40× objective, oil immersion. May-Grünwald-Giemsa/Pappenheim stain. Bone marrow smear
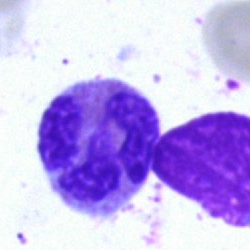 Specimen: bone marrow aspirate smear.
Classification: eosinophil.